Bone marrow aspirate smear: 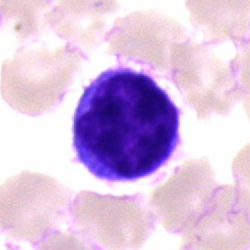 The cell is lymphocyte.